Single-cell crop; peripheral blood smear — 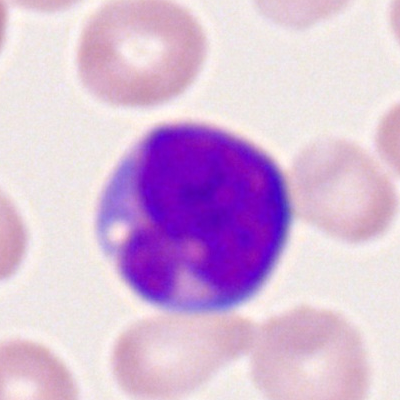 The cell shown is a myeloblast.